Romanowsky-stained; peripheral blood smear; cropped around one cell
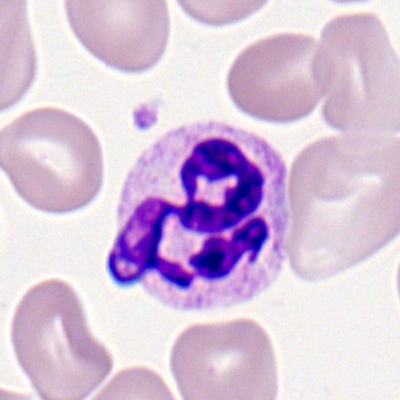

A neutrophil (segmented).